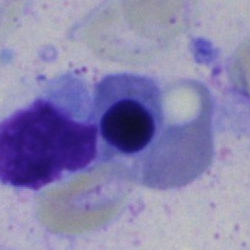A nucleated red cell.